Bone marrow smear — 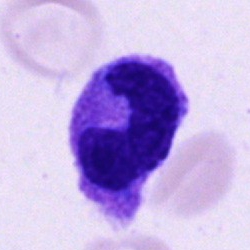Stab cell.